Cropped around one cell; bone marrow smear; 250×250 px
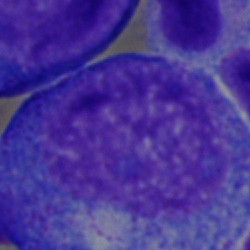 A promyelocyte.